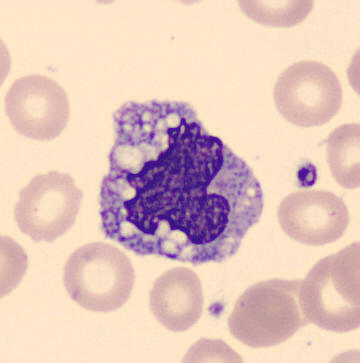
Cell at the center identified as a monocyte.
Preparation: Peripheral blood smear.